Bone marrow aspirate smear; cell of interest centered in the field:
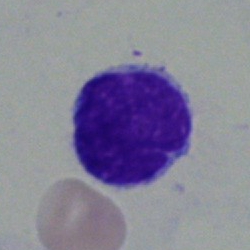
Specimen: bone marrow smear.
Morphological class: lymphocyte.
Lineage: lymphoid.